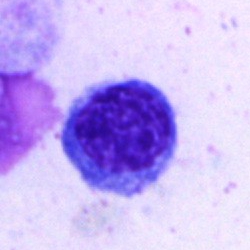
Classification = nucleated red cell.